Bone marrow smear; brightfield, 40× oil-immersion objective — 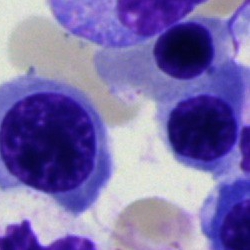This is a nucleated red cell.